Peripheral blood film.
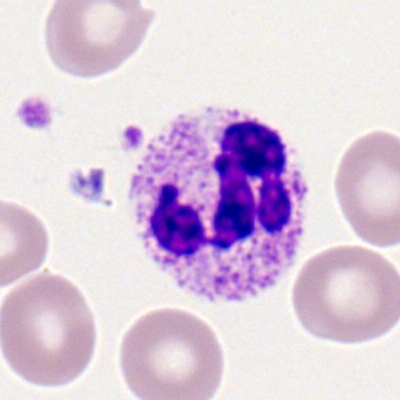 Q: What is the morphological classification of this cell?
A: Neutrophil (segmented).